Bone marrow aspirate smear. 250 by 250 pixels:
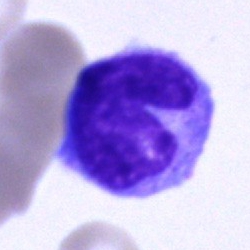
The morphological class is monocyte.